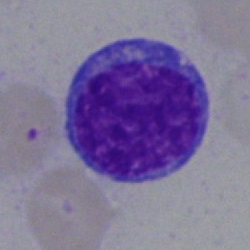 Specimen: bone marrow aspirate smear.
Cell: blast.